Image size 250×250. Bone marrow smear — 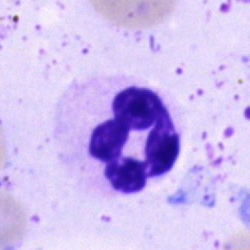Morphological class = polymorphonuclear neutrophil.